Bone marrow smear. 40× objective, oil immersion: 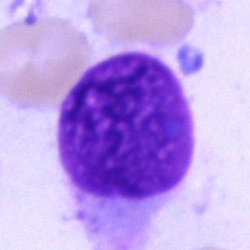

The cell shown is an artifact.